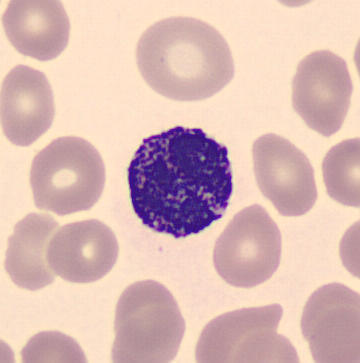 This is a basophilic granulocyte.
Image: Peripheral blood smear.